Peripheral blood film.
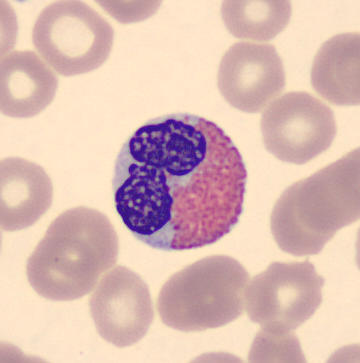Classification — eosinophil.